Bone marrow aspirate smear.
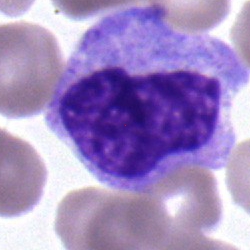 Classification = metamyelocyte.